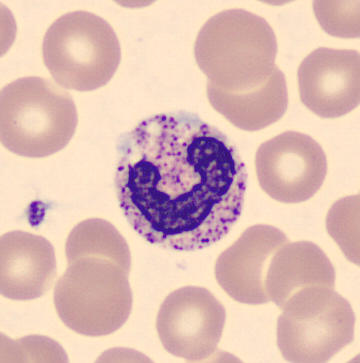
This is a band neutrophil.